Bone marrow aspirate smear: 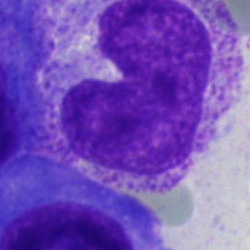This is a stab cell.